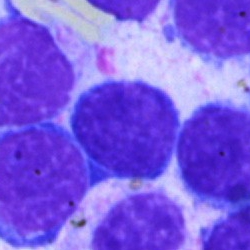Lymphocyte.